Bone marrow smear:
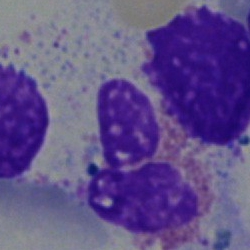 The cell shown is an eosinophilic granulocyte.